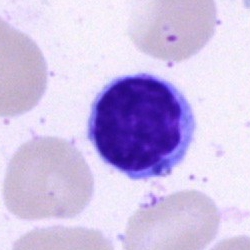Impression → lymphocyte.